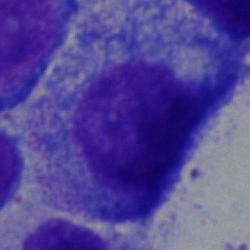

Q: Identify the cell.
A: A promyelocyte.